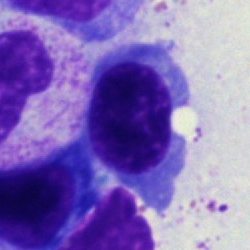Impression → erythroblast.